40× objective, oil immersion · cell of interest centered in the field · bone marrow aspirate smear.
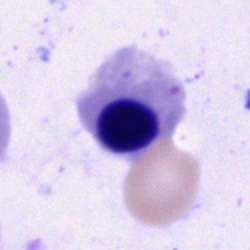

Morphology → normoblast.